Image size 250×250. Bone marrow aspirate smear. 40× oil immersion — 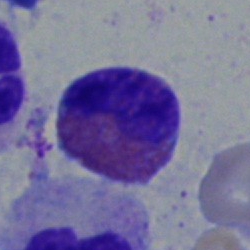 Q: What type of cell is this?
A: An eosinophilic granulocyte.